Cell of interest centered in the field · Pappenheim-stained · bone marrow aspirate smear.
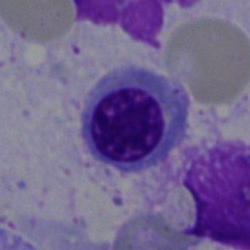

Specimen: bone marrow smear.
Cell type: nucleated red cell.
Lineage: erythroid.